Bone marrow smear: 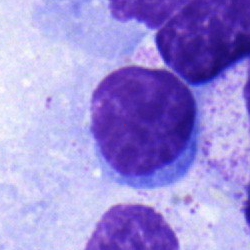

Lymphocyte.